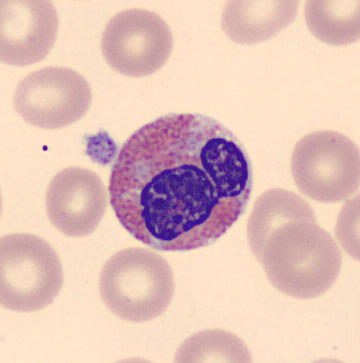

Preparation: Peripheral blood film. MGG stain.
The cell shown is an eosinophil.